May-Grünwald-Giemsa/Pappenheim stain; 40× oil immersion; bone marrow smear: 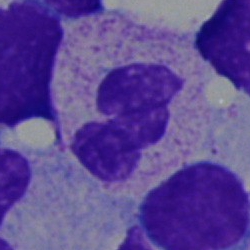Showing a neutrophil (segmented).